Brightfield, 40× oil-immersion objective. Bone marrow aspirate smear. MGG-stained.
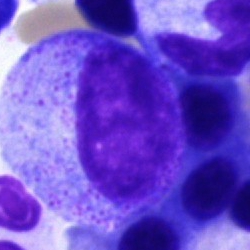 The morphological class is progranulocyte.